May-Grünwald-Giemsa/Pappenheim stain. Brightfield, 40× oil-immersion objective. Bone marrow smear: 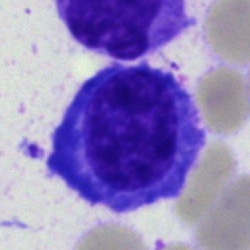 Specimen: bone marrow smear.
Cell: plasmacyte.
Lineage: lymphoid.